Bone marrow aspirate smear
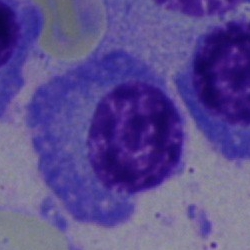 Classification: plasma cell.